Bone marrow aspirate smear: 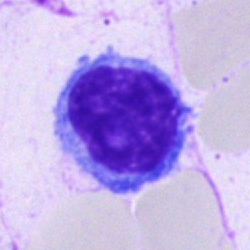 Q: Which cell type is shown here?
A: Lymphocyte.